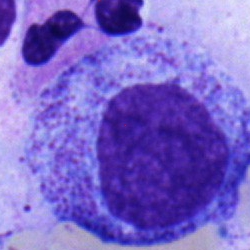
Progranulocyte.